May-Grünwald-Giemsa stain. Bone marrow aspirate smear:
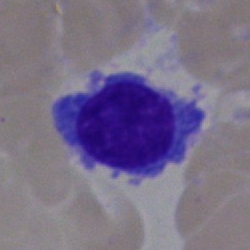

The cell shown is a plasmacyte.